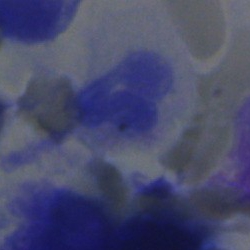 Artifact.